Bone marrow smear — 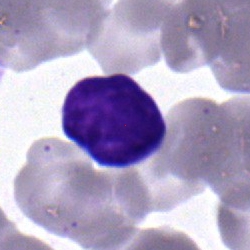

Cell at the center identified as a lymphocyte.